40× objective, oil immersion; bone marrow aspirate smear
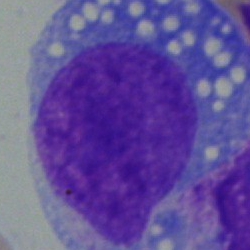
The morphological class is blast.